M8 digital microscope (Precipoint), 100× oil immersion. Peripheral blood film. Image size 400×400:
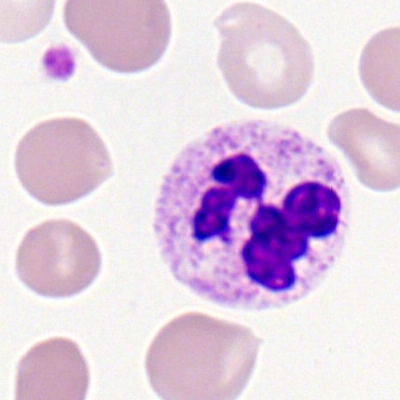 Morphological class: polymorphonuclear neutrophil.